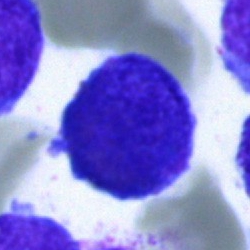
Specimen: bone marrow smear.
Cell type: blast.